Bone marrow aspirate smear: 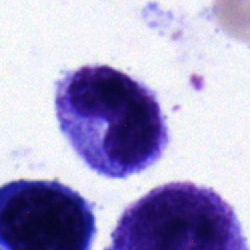

Morphology — band neutrophil.